Bone marrow smear: 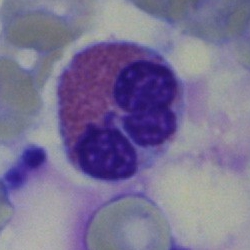 An eosinophilic granulocyte.